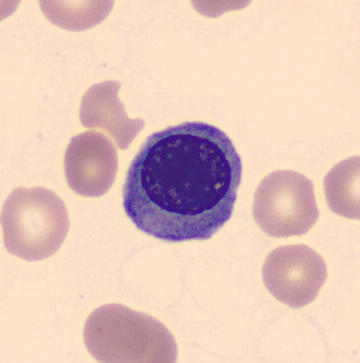

Morphology consistent with a normoblast.